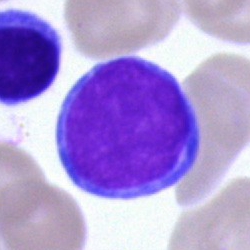
Cell: blast cell.